Bone marrow smear:
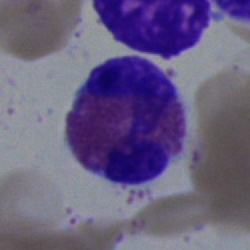
This is an eosinophil.